Single-cell crop. Peripheral blood smear. 400×400 px:
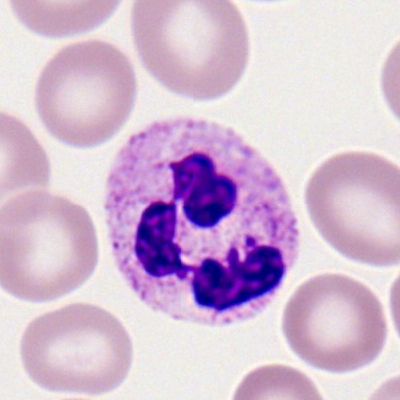 Cell type — segmented neutrophil.